Single-cell crop. Bone marrow smear:
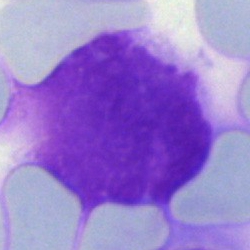
Cell at the center identified as an artefact.